Bone marrow smear.
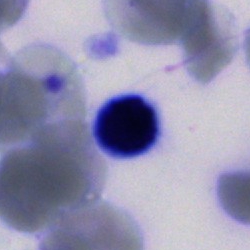
Morphology → lymphocyte.